Cropped around one cell · MGG-stained · bone marrow aspirate smear: 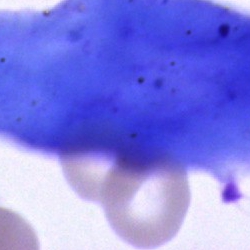Q: What is shown here?
A: It is an artefact.